Bone marrow smear. May-Grünwald-Giemsa stain — 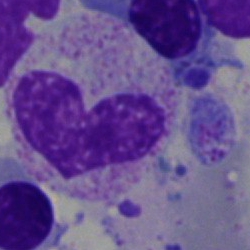

Classification = stab cell.